May-Grünwald-Giemsa stain · bone marrow aspirate smear.
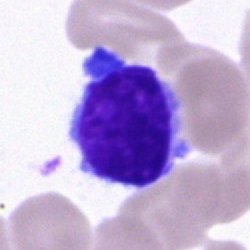

Cell at the center identified as a lymphocyte.